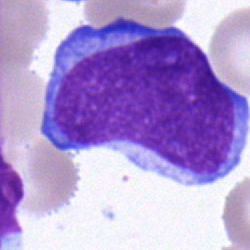 Morphology — blast.